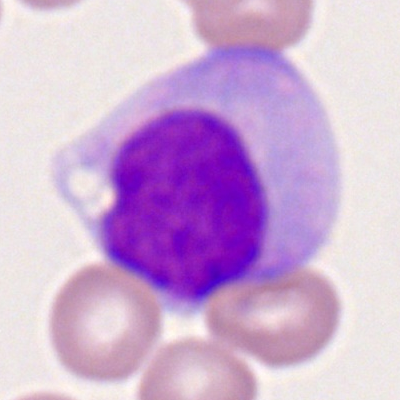 Q: Identify the cell.
A: Monoblast.